Bone marrow smear · May-Grünwald-Giemsa/Pappenheim stain:
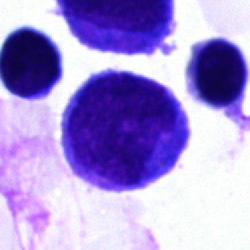 Q: Which cell type is shown here?
A: This is a blast.